250 by 250 pixels. Brightfield microscopy, 40× oil immersion. Bone marrow smear — 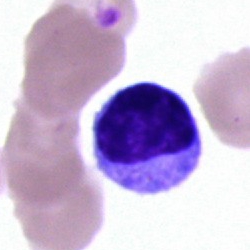

This is a lymphocyte.